Bone marrow smear; Pappenheim-stained — 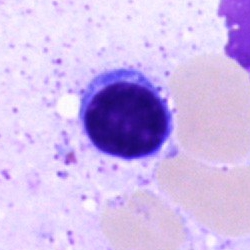Q: What cell is this?
A: A lymphocyte.